Bone marrow aspirate smear — 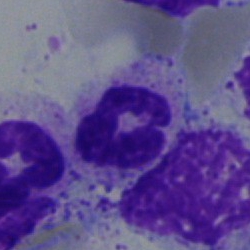
The cell type is polymorphonuclear neutrophil.